Bone marrow smear · 250×250 · cell of interest centered in the field.
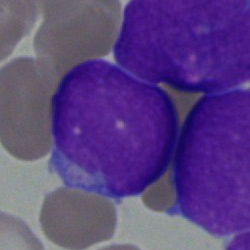
Morphological class: blast.